May-Grünwald-Giemsa stain; bone marrow aspirate smear.
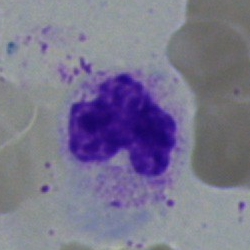
Cell at the center identified as a neutrophil (segmented).